Bone marrow aspirate smear:
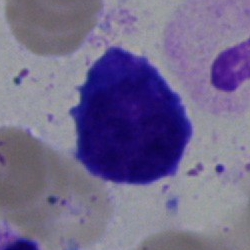 Q: What cell is this?
A: A lymphocyte.